250×250 px; bone marrow smear; 40× objective, oil immersion
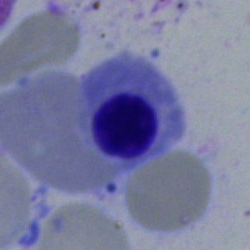
Cell: nucleated red cell.